Bone marrow smear; 40× objective, oil immersion; Pappenheim-stained:
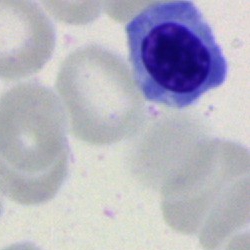

Impression → nucleated red cell.